Bone marrow smear.
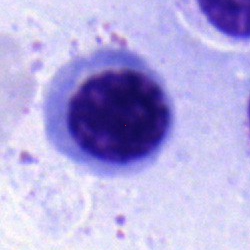 Q: What type of cell is this?
A: Nucleated red cell.